Peripheral blood smear — 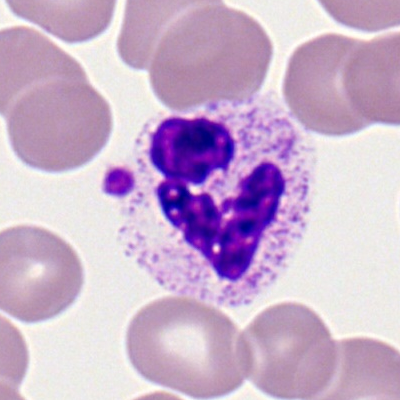
Morphology consistent with a polymorphonuclear neutrophil.